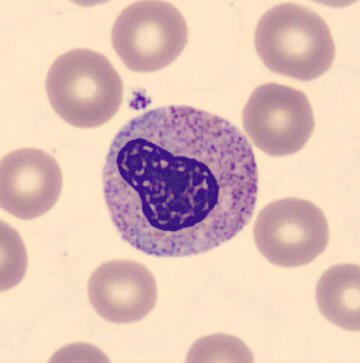
Acquisition: Peripheral blood smear. {"cell_type": "metamyelocyte", "lineage": "myeloid"}